M8 digital microscope (Precipoint), 100× oil immersion · Romanowsky-type stain · peripheral blood film: 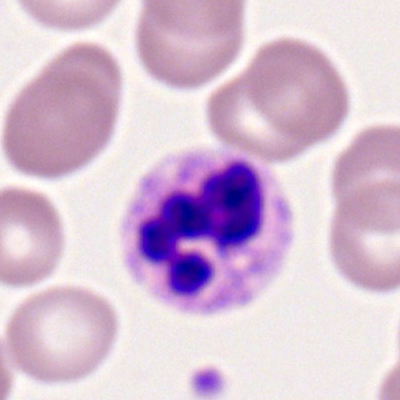 Q: What is the morphological classification of this cell?
A: Segmented neutrophil.